Bone marrow aspirate smear · Pappenheim-stained · brightfield, 40× oil-immersion objective:
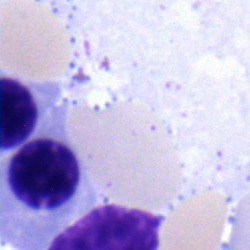The cell shown is a normoblast.